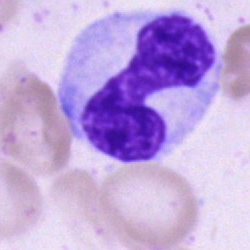Q: Which cell type is shown here?
A: Band neutrophil.